Bone marrow aspirate smear; May-Grünwald-Giemsa stain — 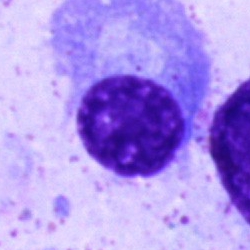

The classification is plasma cell.